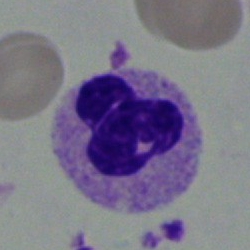 A neutrophil (segmented).